Romanowsky-stained; peripheral blood smear; cropped around one cell:
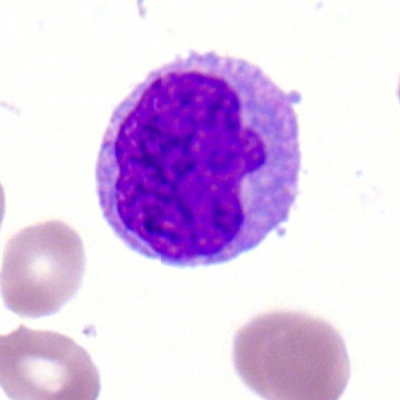
This is a monocyte.